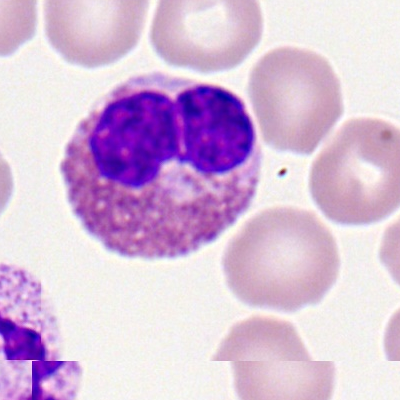
Morphological class: eosinophilic granulocyte.